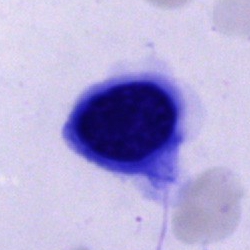
Classification: unidentifiable cell.